Bone marrow smear: 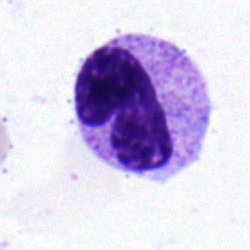 The morphological class is band neutrophil.